Peripheral blood smear
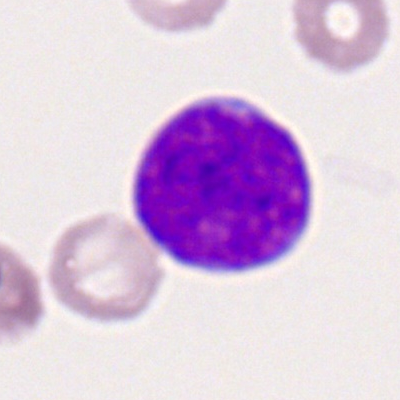

This is a myeloblast.